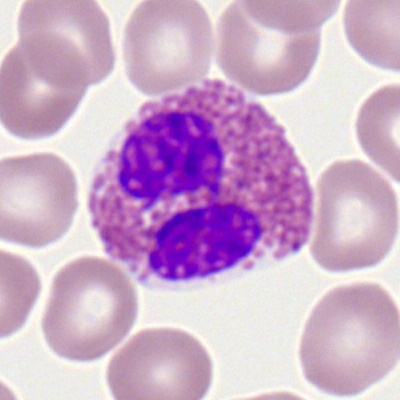Cell = eosinophilic granulocyte.